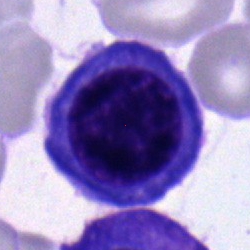
Bone marrow aspirate smear, cell at the center — plasmacyte.